Bone marrow aspirate smear. 250×250. Single-cell crop
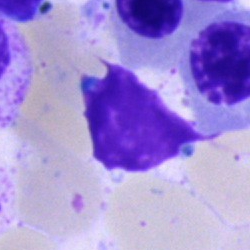Q: What is shown here?
A: This is an artifact.